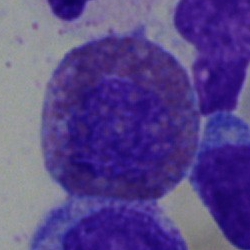 This is an eosinophil.